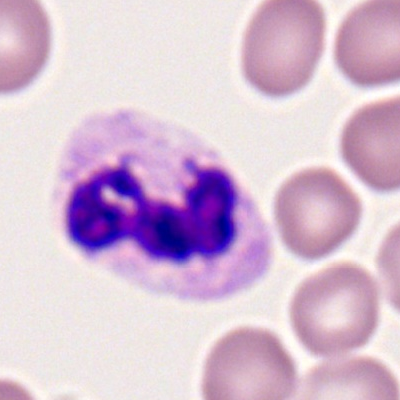 The cell type is polymorphonuclear neutrophil.